Bone marrow aspirate smear
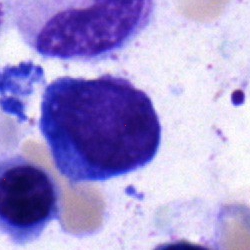 Q: What cell is this?
A: This is a monocyte.